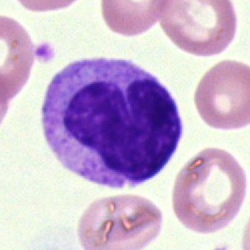 The cell is band neutrophil.